Bone marrow smear — 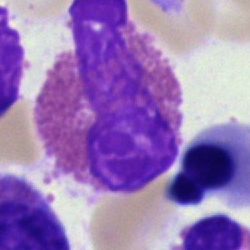Morphology — basophil.